Image size 360×363 · peripheral blood smear.
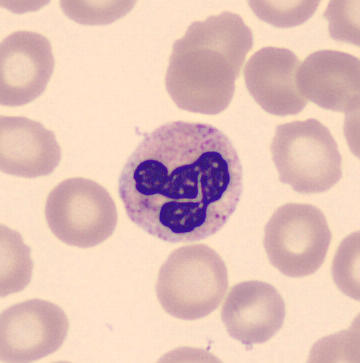

Specimen: peripheral blood smear.
Cell: segmented neutrophil.
Lineage: myeloid.